Bone marrow aspirate smear.
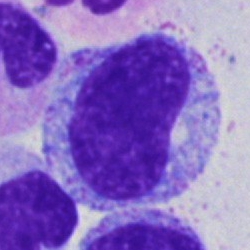

Impression → progranulocyte.